Bone marrow smear
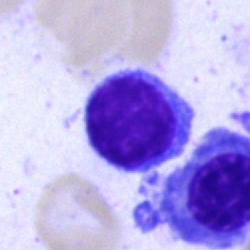 The cell shown is a lymphocyte.